Bone marrow smear; single-cell crop — 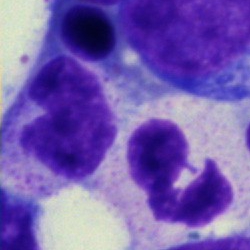

{"cell_type": "polymorphonuclear neutrophil"}